Bone marrow smear; 250 by 250 pixels: 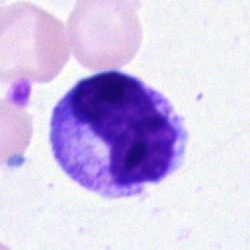Cell at the center identified as a metamyelocyte.